Bone marrow aspirate smear — 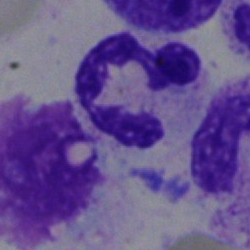

Cell type = polymorphonuclear neutrophil.